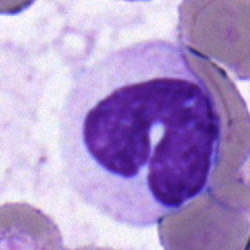

Bone marrow smear showing a band neutrophil.